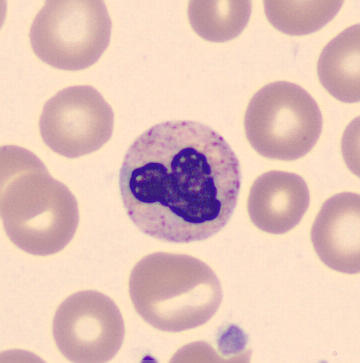Specimen: peripheral blood film.
Cell type: stab cell.
Lineage: myeloid.